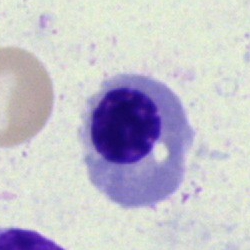
Cell — nucleated red blood cell.